Bone marrow smear — 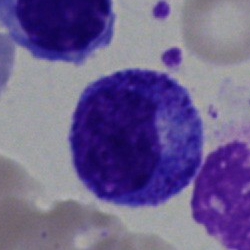

Morphology consistent with a progranulocyte.